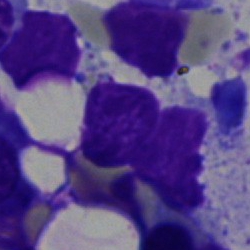
Cell: artefact.